Cell of interest centered in the field. Bone marrow smear
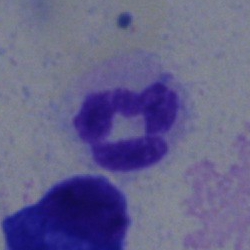 This is a polymorphonuclear neutrophil.